Bone marrow smear:
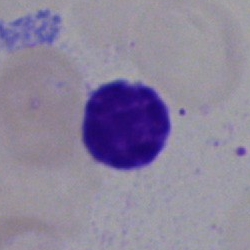Specimen: bone marrow smear.
Classification: lymphocyte.
Lineage: lymphoid.